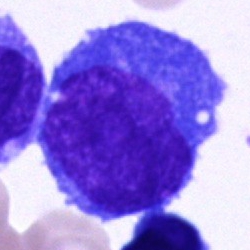

Blast.